Cell of interest centered in the field · bone marrow aspirate smear.
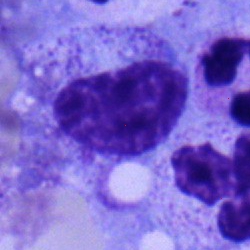 The cell shown is a metamyelocyte.